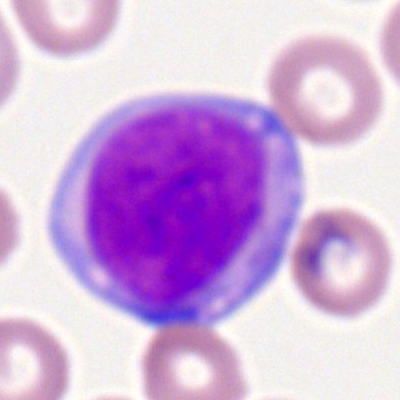 Single-cell crop from a peripheral blood smear: myeloid blast.